Brightfield, 40× oil-immersion objective · bone marrow smear
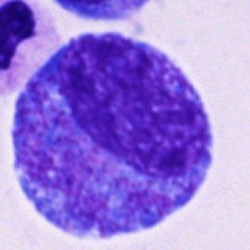
Specimen: bone marrow aspirate smear.
Cell type: promyelocyte.
Lineage: myeloid.